Bone marrow smear; 40× objective, oil immersion:
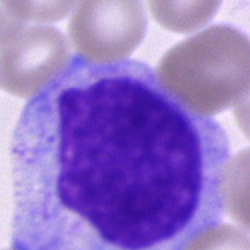Cell type: unidentifiable cell.